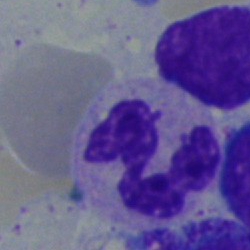

Cell at the center identified as a segmented neutrophil.